Bone marrow aspirate smear; cell of interest centered in the field:
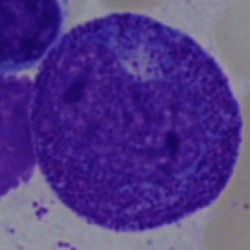
Q: What is shown here?
A: This is a progranulocyte.